Bone marrow aspirate smear:
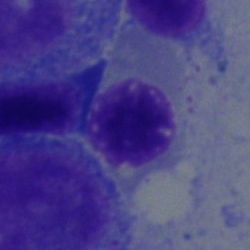

Specimen: bone marrow smear.
Cell type: nucleated red cell.
Lineage: erythroid.